Bone marrow smear. Brightfield microscopy, 40× oil immersion. Field centered on one cell: 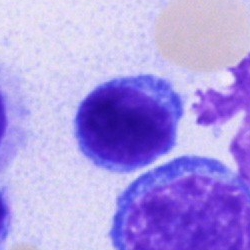
Cell: lymphocyte.